Cell of interest centered in the field. Brightfield, 40× oil-immersion objective. Bone marrow aspirate smear — 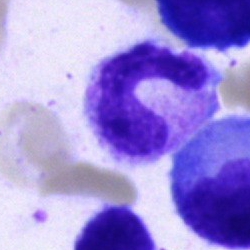

Morphology consistent with a stab cell.